Bone marrow smear:
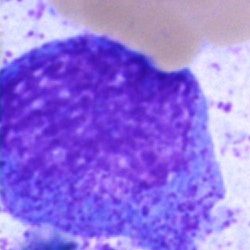
Specimen: bone marrow aspirate smear.
Cell: progranulocyte.
Lineage: myeloid.